Brightfield microscopy, 40× oil immersion. Bone marrow aspirate smear — 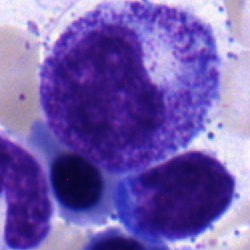
Morphological class — myelocyte.